Bone marrow smear — 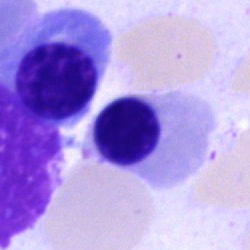The classification is erythroblast.